Brightfield microscopy, 40× oil immersion. Bone marrow aspirate smear.
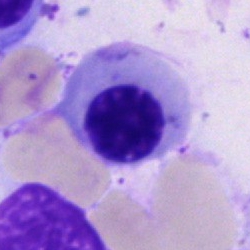 A normoblast.